Bone marrow smear
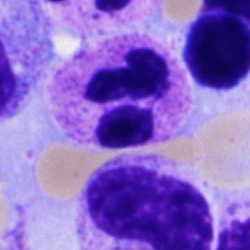 Impression → segmented neutrophil.